Bone marrow aspirate smear; MGG-stained; cropped around one cell
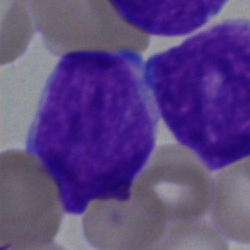
Q: What cell is this?
A: A blast cell.